Bone marrow aspirate smear.
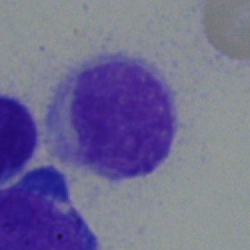 Morphology → lymphocyte.